Bone marrow smear; image size 250×250
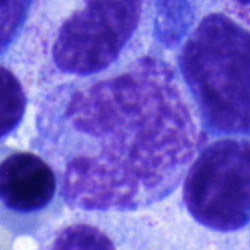

The cell shown is a monocyte.